Bone marrow smear · brightfield microscopy, 40× oil immersion:
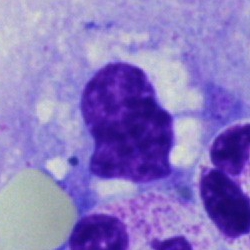Impression — artefact.